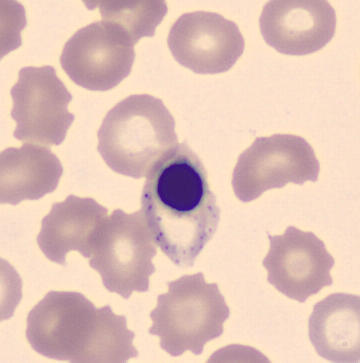

Morphological class = nucleated red blood cell.